Bone marrow aspirate smear.
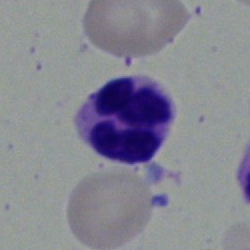Showing a segmented neutrophil.